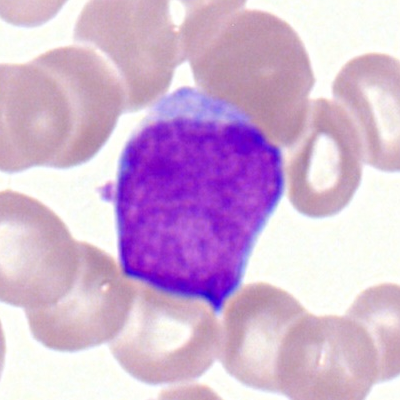
A myeloblast on a peripheral blood smear.